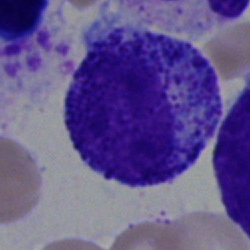
Specimen: bone marrow aspirate smear.
Morphological class: promyelocyte.
Lineage: myeloid.